Bone marrow aspirate smear — 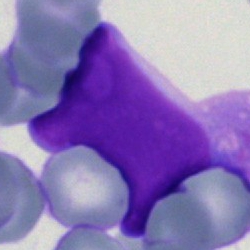Q: What is shown here?
A: This is a blast cell.